Bone marrow smear. Cell of interest centered in the field:
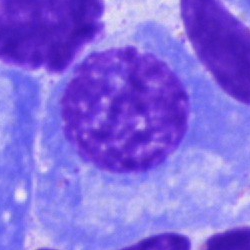Cell — plasma cell.